Bone marrow aspirate smear · Pappenheim-stained · 40× objective, oil immersion — 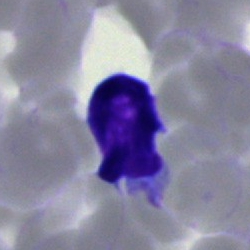

Specimen: bone marrow smear.
Morphological class: lymphocyte.
Lineage: lymphoid.